Bone marrow smear:
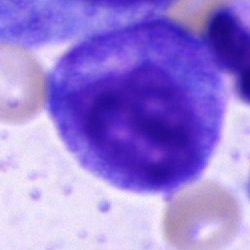
Impression — progranulocyte.